Romanowsky-type stain · peripheral blood film:
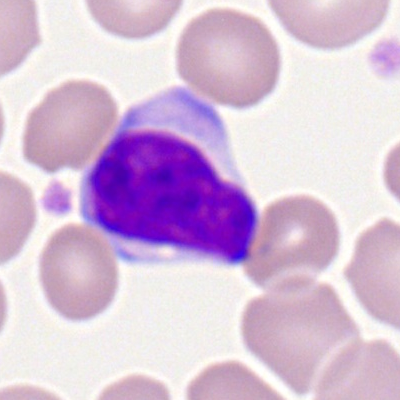Morphological class: typical lymphocyte.